MGG-stained. Bone marrow smear.
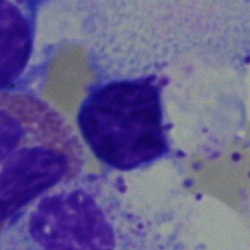Cell at the center identified as a lymphocyte.